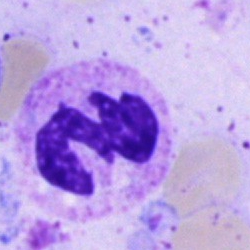 Classification = segmented neutrophil.